Bone marrow smear — 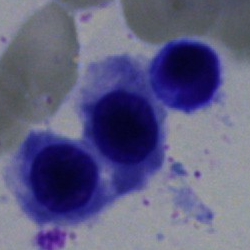
Cell type — erythroblast.